May-Grünwald-Giemsa stain · bone marrow aspirate smear.
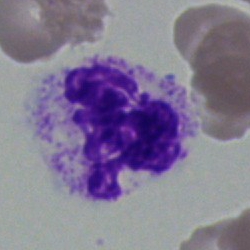 Segmented neutrophil.